Bone marrow aspirate smear.
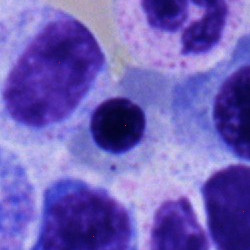
Classification: erythroblast.